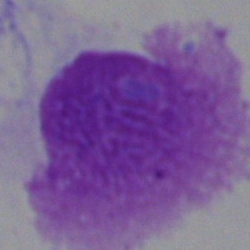

Classification: artefact.